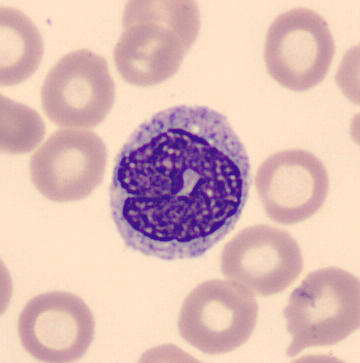
{"cell_type": "monocyte", "lineage": "myeloid"}
Preparation: 360×363 px. Peripheral blood film.